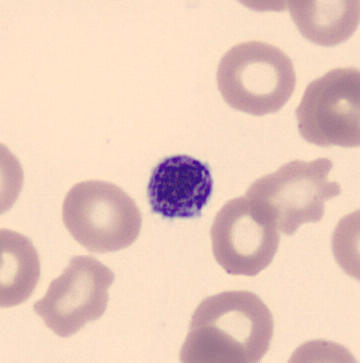Morphological class — thrombocyte. Peripheral blood film.